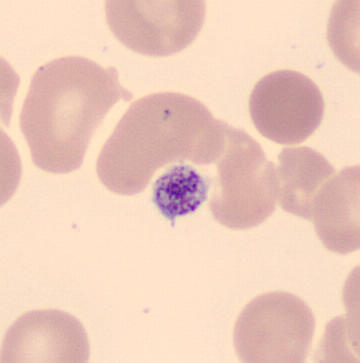
Specimen: peripheral blood smear.
Morphological class: platelet.